Bone marrow smear. Pappenheim-stained.
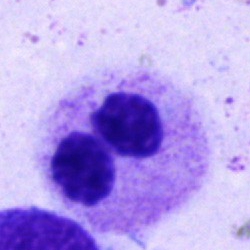

Morphological class: polymorphonuclear neutrophil.